Bone marrow aspirate smear.
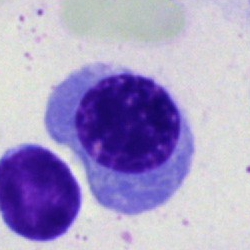
Cell type: nucleated red blood cell.